Bone marrow aspirate smear:
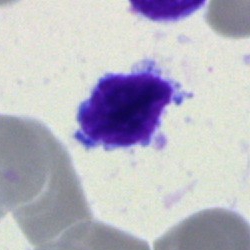Morphological class: lymphocyte.